Bone marrow smear:
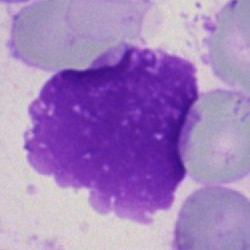 Morphology — artefact.